May-Grünwald-Giemsa/Pappenheim stain; bone marrow smear:
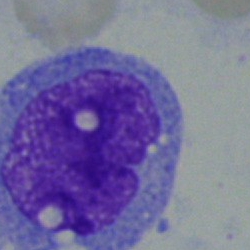 Specimen: bone marrow aspirate smear.
Cell: monocyte.
Lineage: myeloid.